Bone marrow aspirate smear.
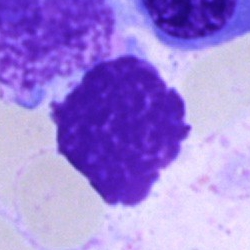 An artifact.